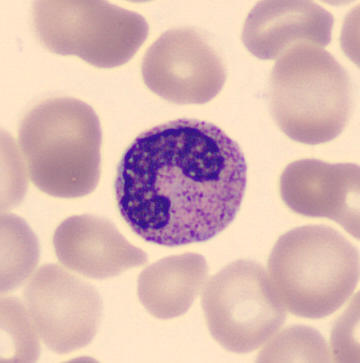
Morphological class: stab cell.